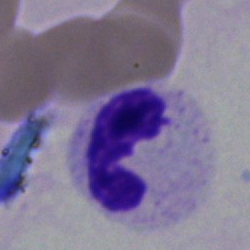

Morphology — band neutrophil.